Bone marrow aspirate smear:
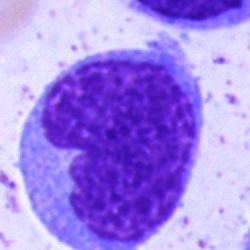
Monocyte.